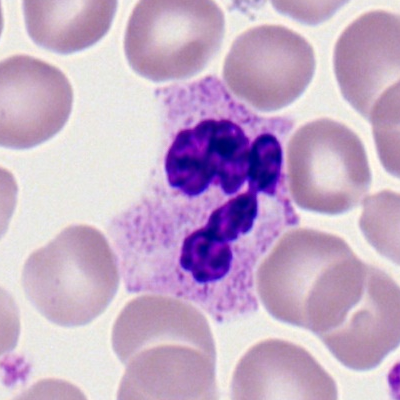 Q: What type of cell is this?
A: A polymorphonuclear neutrophil.